Bone marrow smear. Single-cell crop.
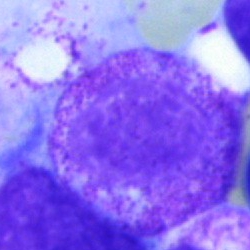The cell shown is a myelocyte.